Bone marrow aspirate smear.
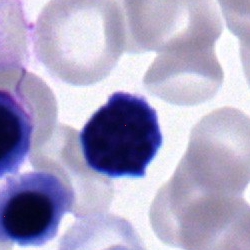Showing a nucleated red cell.